Peripheral blood smear · field centered on one cell: 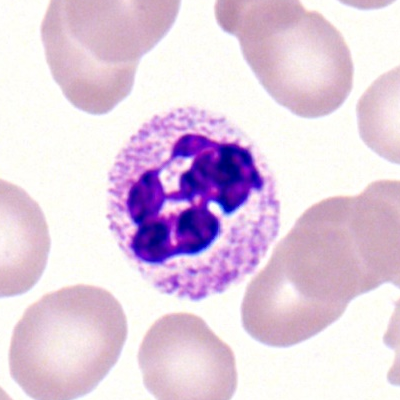
This is a segmented neutrophil.